May-Grünwald-Giemsa/Pappenheim stain · bone marrow aspirate smear — 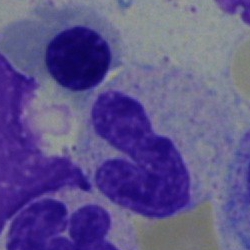 Cell type = stab cell.